Bone marrow smear · May-Grünwald-Giemsa/Pappenheim stain · 40× objective, oil immersion: 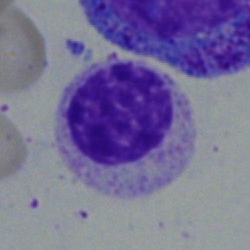 Cell = myelocyte.